Bone marrow aspirate smear · 250 by 250 pixels — 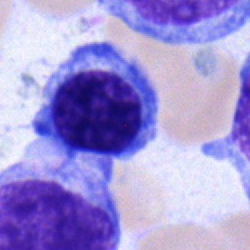This is a normoblast.